Bone marrow smear — 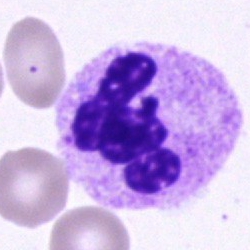
Classification: neutrophil (segmented).